Bone marrow smear:
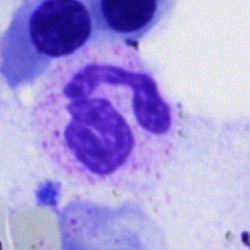

Specimen: bone marrow smear.
Cell type: neutrophil (segmented).
Lineage: myeloid.